Peripheral blood smear; 360×363 px:
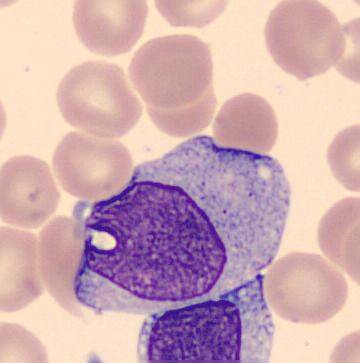

Impression → monocyte.